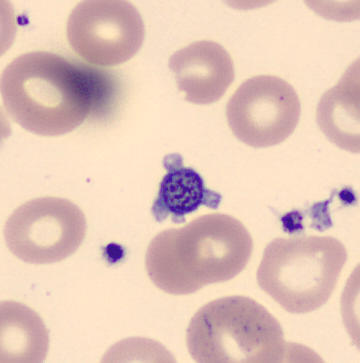 From a peripheral blood smear: a platelet.